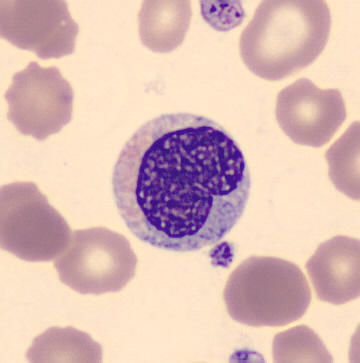
A metamyelocyte on a peripheral blood smear.